Brightfield microscopy, 40× oil immersion; bone marrow smear; May-Grünwald-Giemsa/Pappenheim stain: 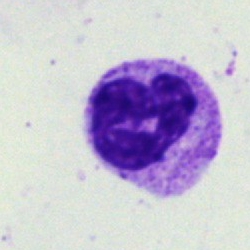 Morphological class: polymorphonuclear neutrophil.